Bone marrow aspirate smear:
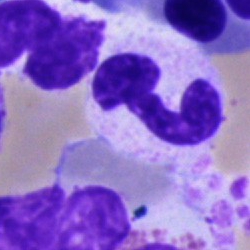A polymorphonuclear neutrophil.